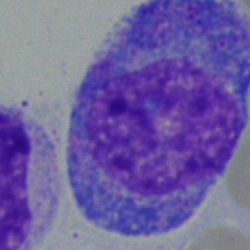

Morphology → promyelocyte.